Bone marrow aspirate smear
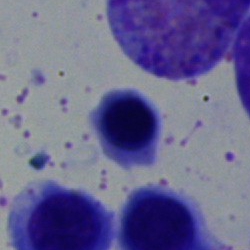
Cell: erythroblast.